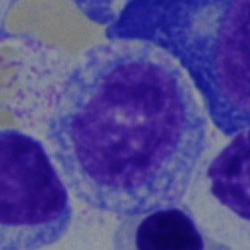
Classification — myelocyte.